Bone marrow aspirate smear
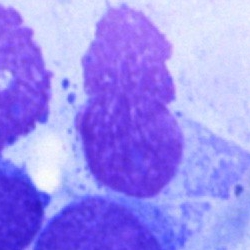The morphological class is artefact.